Brightfield, 100× oil-immersion objective · peripheral blood smear — 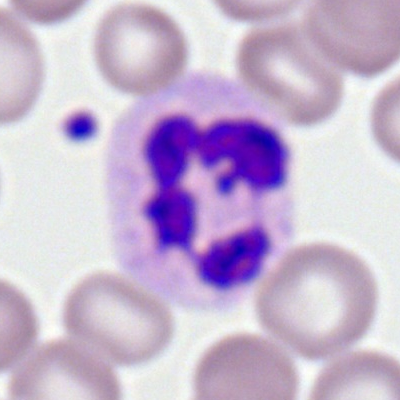 The cell shown is a neutrophil (segmented).